May-Grünwald-Giemsa/Pappenheim stain; bone marrow smear
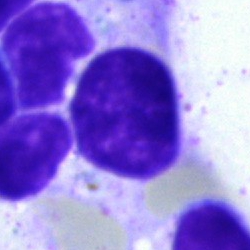
Q: What type of cell is this?
A: This is a lymphocyte.